Bone marrow smear.
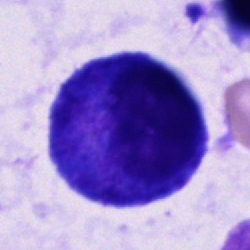 Promyelocyte.